MGG-stained; 250 by 250 pixels; bone marrow smear.
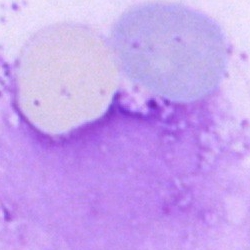Cell at the center identified as an artefact.